250×250 px; bone marrow smear.
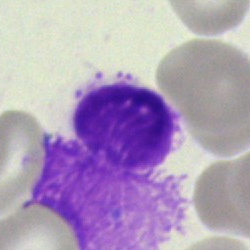
Morphology — artifact.